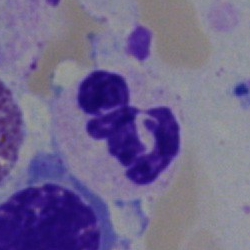Q: What cell is this?
A: It is a segmented neutrophil.